Bone marrow smear: 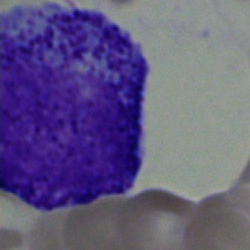Specimen: bone marrow aspirate smear.
Cell: progranulocyte.
Lineage: myeloid.